Peripheral blood film: 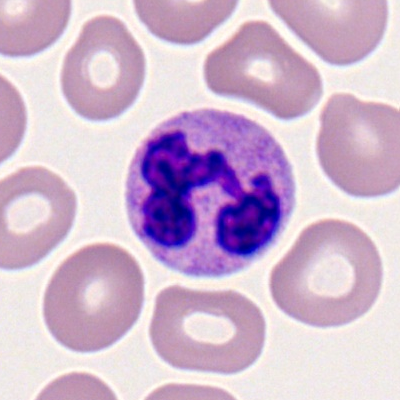Polymorphonuclear neutrophil.